40× oil immersion · bone marrow smear: 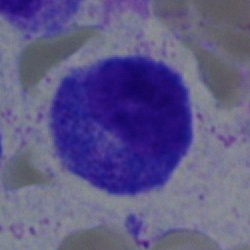 The morphological class is promyelocyte.